Bone marrow aspirate smear · Pappenheim-stained
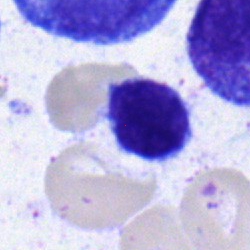
Q: What is the morphological classification of this cell?
A: Lymphocyte.